Bone marrow aspirate smear; field centered on one cell; 40× oil immersion.
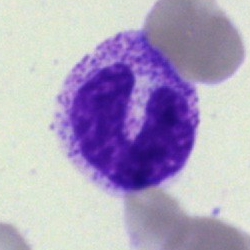The cell shown is a neutrophil (band).